Bone marrow aspirate smear · 250×250 px · MGG-stained: 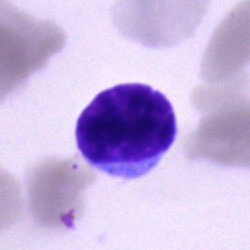
This is a lymphocyte.